Bone marrow smear:
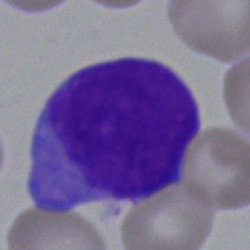
Q: What type of cell is this?
A: A blast cell.